Cell of interest centered in the field · bone marrow aspirate smear:
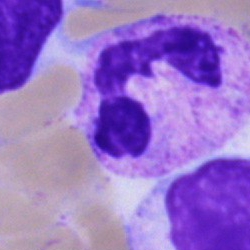

A segmented neutrophil.